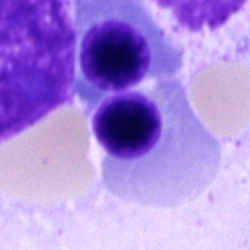
Q: Identify the cell.
A: This is a normoblast.